May-Grünwald-Giemsa/Pappenheim stain; bone marrow smear:
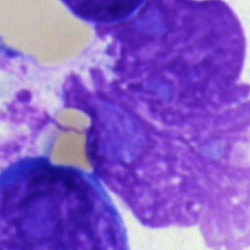
Showing an artefact.